Bone marrow aspirate smear — 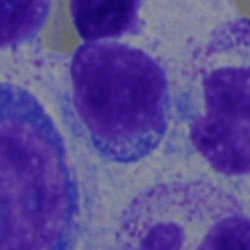

Morphology → lymphocyte.